Bone marrow smear — 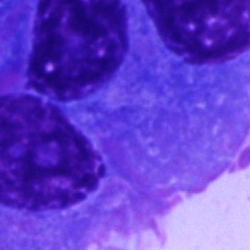Morphology — plasma cell.